MGG-stained. Bone marrow smear: 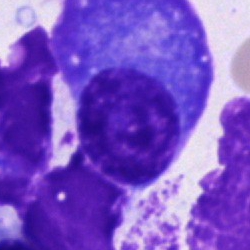

This is a plasmacyte.